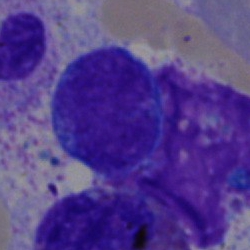

This is a lymphocyte.